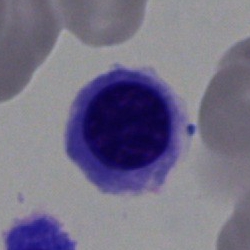

Q: What is shown here?
A: It is a nucleated red cell.